Bone marrow smear.
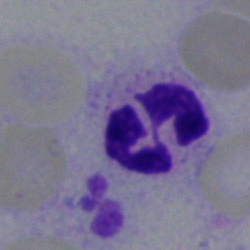
{"cell_type": "polymorphonuclear neutrophil"}